Bone marrow aspirate smear:
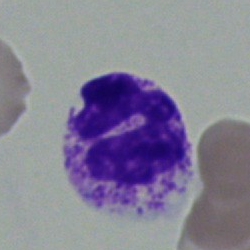
This is a polymorphonuclear neutrophil.